Bone marrow smear
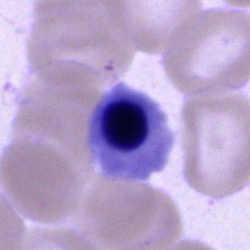 Q: Which cell type is shown here?
A: It is a nucleated red cell.